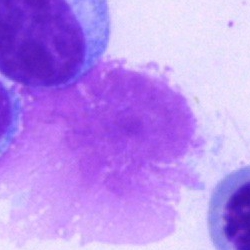
Specimen: bone marrow aspirate smear.
Classification: artefact.